Pappenheim-stained. Bone marrow aspirate smear: 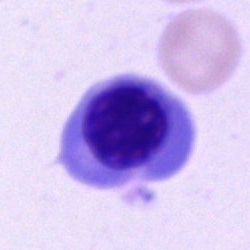Specimen: bone marrow aspirate smear.
Cell: nucleated red blood cell.
Lineage: erythroid.